Pappenheim-stained. Bone marrow aspirate smear.
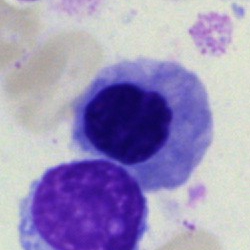 Cell type — normoblast.